Bone marrow smear; May-Grünwald-Giemsa stain.
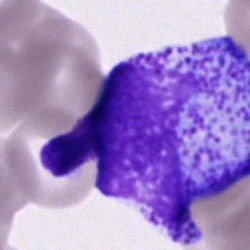
Impression → progranulocyte.